Bone marrow smear — 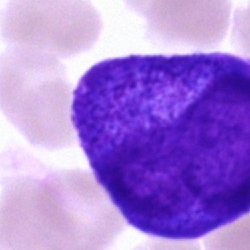

Morphological class: progranulocyte.